Bone marrow aspirate smear — 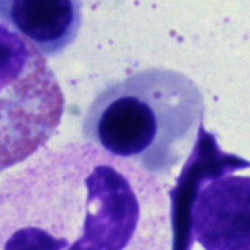

Morphology consistent with an erythroblast.